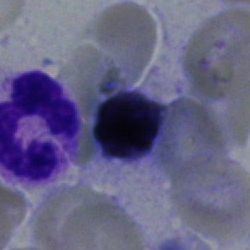 Specimen: bone marrow smear.
Cell: nucleated red cell.